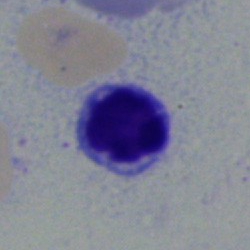{"cell_type": "lymphocyte"}